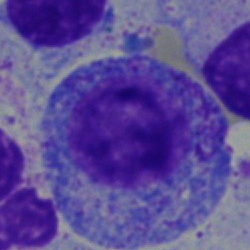
Q: What is shown here?
A: A promyelocyte.